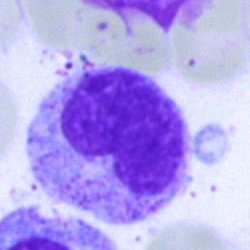Morphological class — metamyelocyte.